Bone marrow smear — 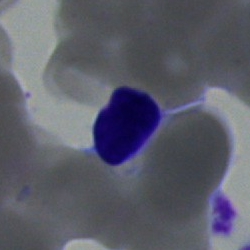{"cell_type": "lymphocyte"}